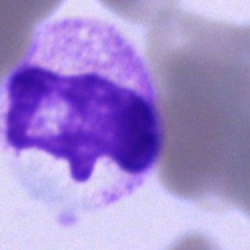 The cell shown is a segmented neutrophil.